Bone marrow aspirate smear; brightfield microscopy, 40× oil immersion
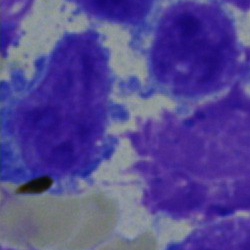 Morphology — lymphocyte.